Bone marrow aspirate smear: 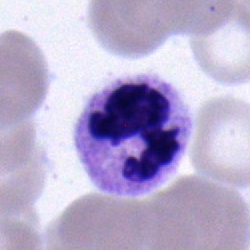Morphology — segmented neutrophil.